Bone marrow aspirate smear — 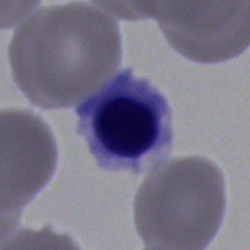
Q: Identify the cell.
A: Erythroblast.